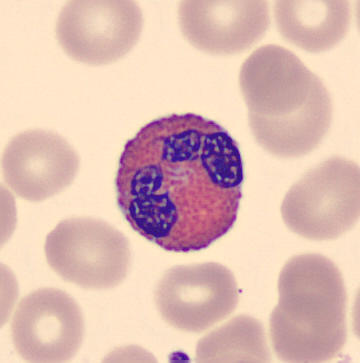
Cell type: eosinophilic granulocyte. Peripheral blood smear · 360 by 363 pixels.